Bone marrow aspirate smear. Cell of interest centered in the field.
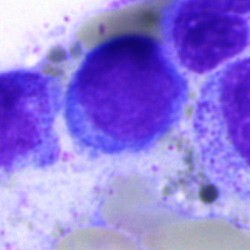
{"cell_type": "lymphocyte", "lineage": "lymphoid"}